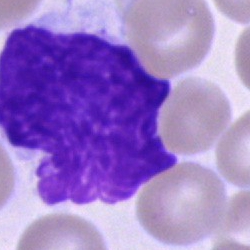
Q: What is shown here?
A: Artifact.